Romanowsky stain · peripheral blood smear:
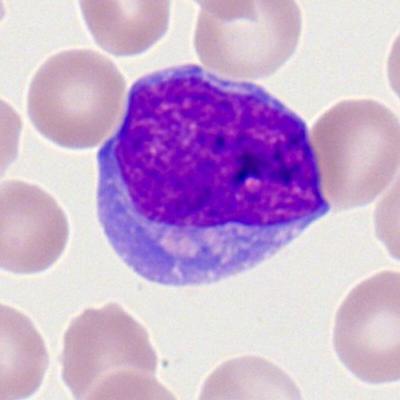
Morphological class: myeloid blast.